Bone marrow aspirate smear — 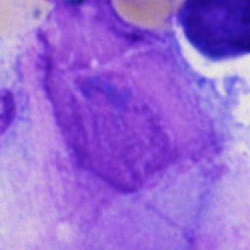

This is an artifact.